Image size 250×250 · bone marrow aspirate smear
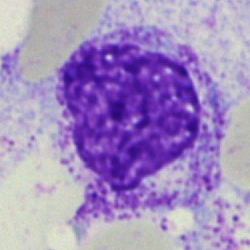

Q: Identify the cell.
A: It is a myelocyte.